Bone marrow aspirate smear: 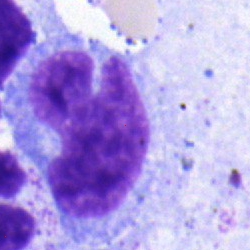
Monocyte.